Bone marrow smear; 250×250 px: 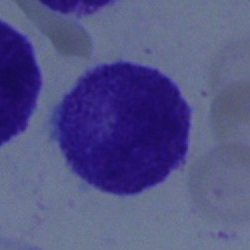
Myelocyte.